Bone marrow smear.
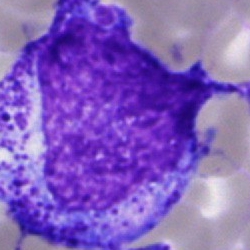The cell shown is a progranulocyte.